Bone marrow smear; Pappenheim-stained:
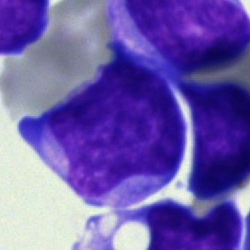
Cell: blast.